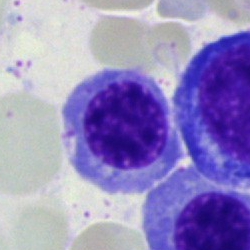

This is a nucleated red blood cell.